Field centered on one cell · bone marrow smear:
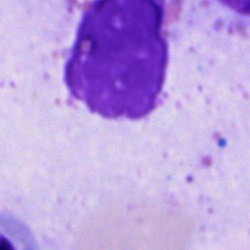Q: What is shown here?
A: It is an artifact.